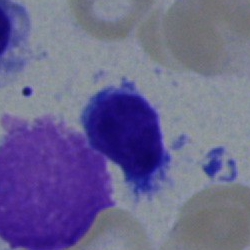

Q: Which cell type is shown here?
A: It is a lymphocyte.